Bone marrow smear.
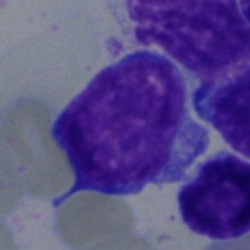Q: Identify the cell.
A: Blast.